Bone marrow aspirate smear
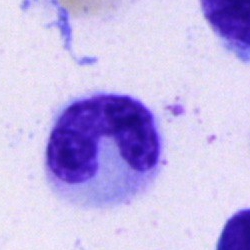This is a stab cell.